Bone marrow aspirate smear. 250 by 250 pixels:
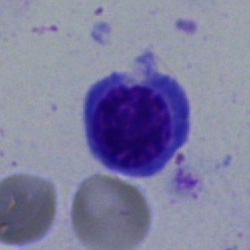Q: What is shown here?
A: A normoblast.